Single-cell crop; bone marrow smear
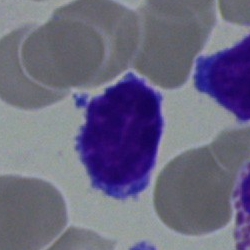

A lymphocyte.